250 by 250 pixels; cropped around one cell; bone marrow smear.
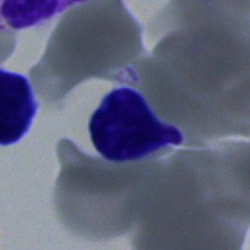The cell shown is a lymphocyte.